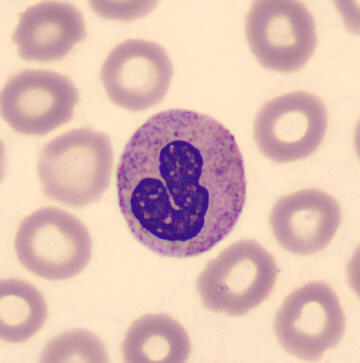 Image: Peripheral blood smear.
Morphology consistent with a neutrophil (band).